400×400 px · field centered on one cell · peripheral blood smear
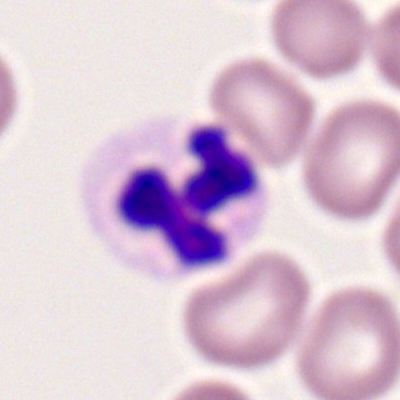

Impression — segmented neutrophil.